May-Grünwald-Giemsa/Pappenheim stain; bone marrow aspirate smear.
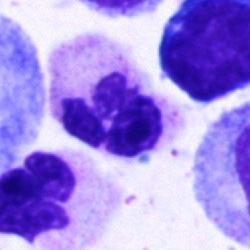Specimen: bone marrow smear.
Cell type: segmented neutrophil.